Bone marrow aspirate smear
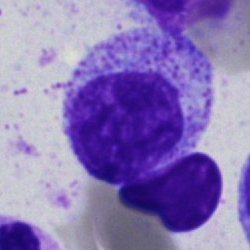
Cell at the center identified as a myelocyte.